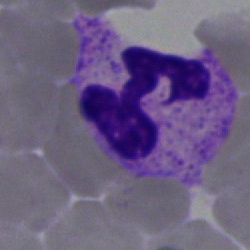

A neutrophil (segmented).